Brightfield, 40× oil-immersion objective · bone marrow aspirate smear
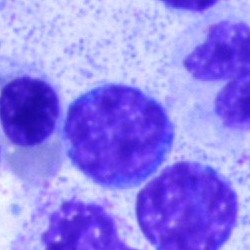Lymphocyte.